May-Grünwald-Giemsa stain; bone marrow smear
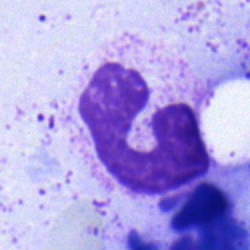Q: What is the morphological classification of this cell?
A: This is a neutrophil (band).